Bone marrow smear. Image size 250×250
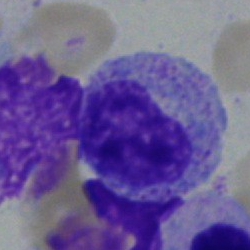
Specimen: bone marrow smear.
Morphological class: metamyelocyte.